Peripheral blood smear. 100× oil immersion, 14.14 px/µm — 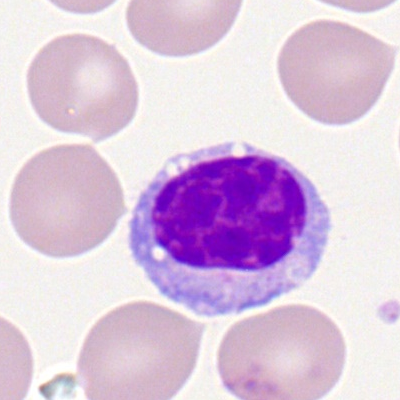

Q: What cell is this?
A: This is a lymphocyte.